Bone marrow aspirate smear — 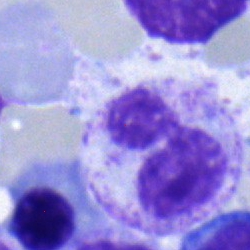 Classification = polymorphonuclear neutrophil.